Bone marrow smear: 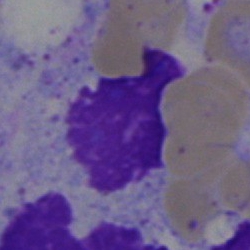This is an artefact.